250×250; bone marrow aspirate smear.
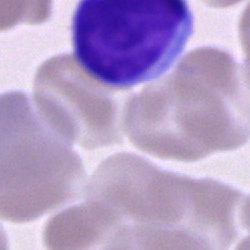
Lymphocyte.